Cell of interest centered in the field; bone marrow aspirate smear; brightfield microscopy, 40× oil immersion: 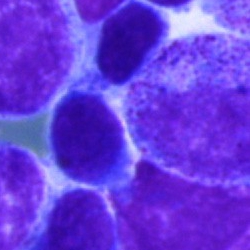 Q: What type of cell is this?
A: A lymphocyte.